Brightfield, 40× oil-immersion objective · bone marrow aspirate smear · field centered on one cell — 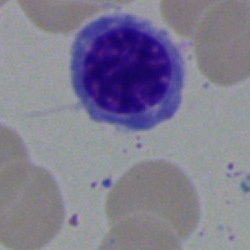 Q: What type of cell is this?
A: This is a nucleated red cell.